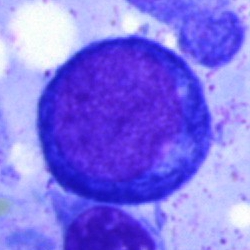 Cell at the center identified as a pronormoblast.